May-Grünwald-Giemsa stain · bone marrow smear — 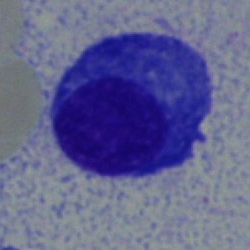Cell = plasmacyte.